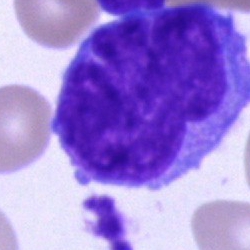Q: What type of cell is this?
A: This is a blast.